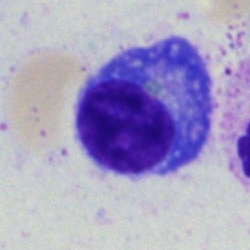Single-cell crop from a bone marrow smear: plasmacyte.